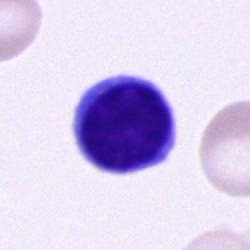

This is a lymphocyte.